Bone marrow aspirate smear — 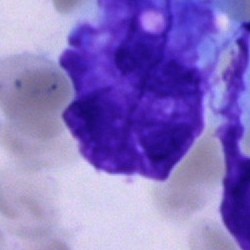
Q: What is shown here?
A: An artefact.